Bone marrow smear · field centered on one cell
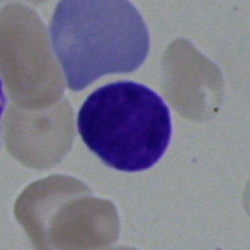 Morphological class — lymphocyte.